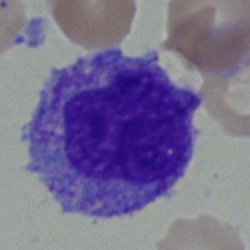

Specimen: bone marrow aspirate smear.
Morphological class: monocyte.
Lineage: myeloid.